Cell of interest centered in the field · bone marrow aspirate smear · May-Grünwald-Giemsa stain: 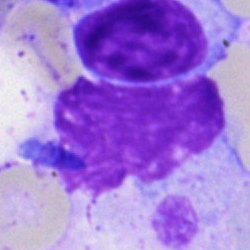 The classification is artefact.